Bone marrow aspirate smear — 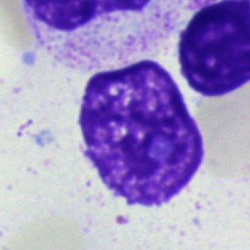An artifact.